May-Grünwald-Giemsa/Pappenheim stain · bone marrow aspirate smear — 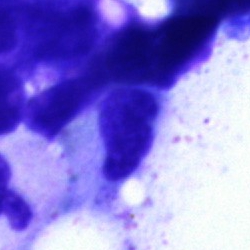
Showing an artifact.